Bone marrow smear. 40× objective, oil immersion
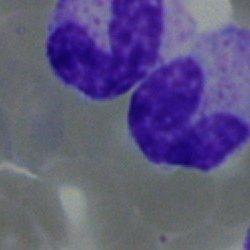

Morphology consistent with a stab cell.